100× oil immersion, 14.14 px/µm; peripheral blood smear:
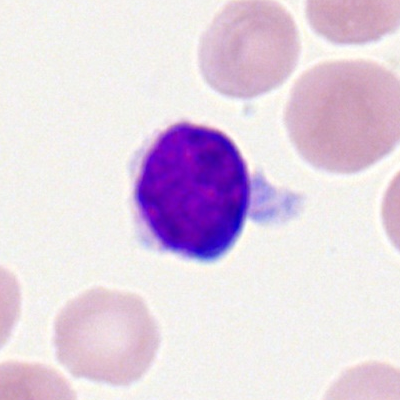

Showing a lymphocyte.